Bone marrow aspirate smear.
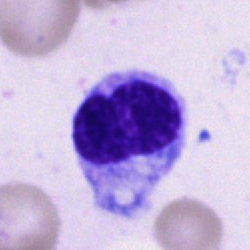

Specimen: bone marrow smear.
Cell: normoblast.
Lineage: erythroid.